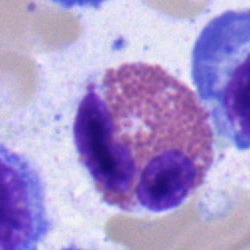

Eosinophilic granulocyte.